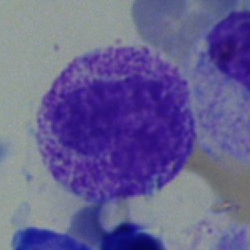 Classification: metamyelocyte.